40× objective, oil immersion; bone marrow smear — 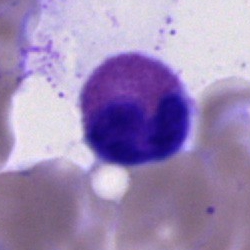Cell at the center identified as an eosinophil.